Peripheral blood smear
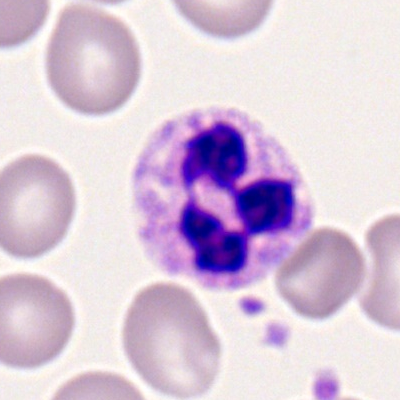Showing a segmented neutrophil.